250 by 250 pixels. Bone marrow aspirate smear. May-Grünwald-Giemsa/Pappenheim stain:
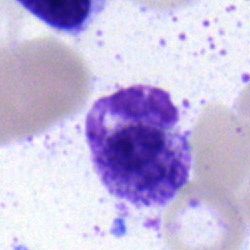The classification is polymorphonuclear neutrophil.